Bone marrow aspirate smear.
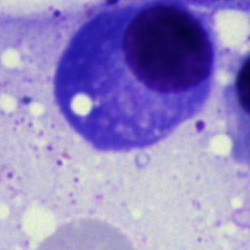Q: What is shown here?
A: Plasmacyte.